Bone marrow aspirate smear. Cropped around one cell:
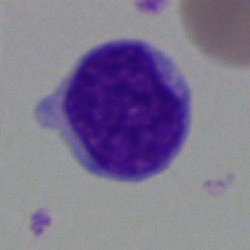 Q: Which cell type is shown here?
A: Blast.